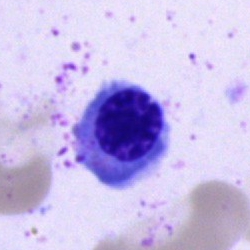 Impression — nucleated red blood cell.